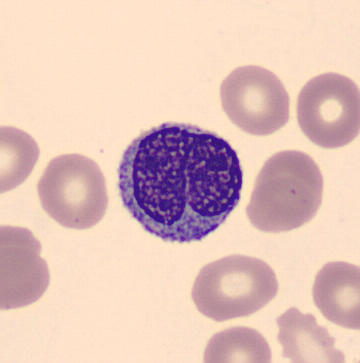 Preparation: Peripheral blood film. Cell at the center identified as a monocyte.